Image size 250×250 · bone marrow aspirate smear
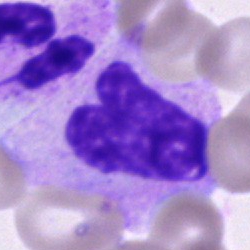 Specimen: bone marrow aspirate smear.
Cell type: neutrophil (band).
Lineage: myeloid.